Bone marrow aspirate smear · brightfield, 40× oil-immersion objective — 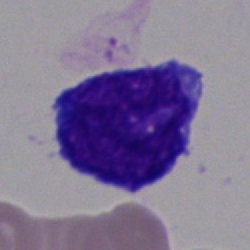{"cell_type": "blast"}